Peripheral blood smear · 100× oil immersion: 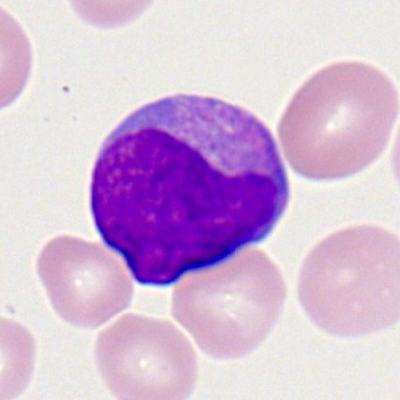Specimen: peripheral blood film.
Classification: myeloid blast.